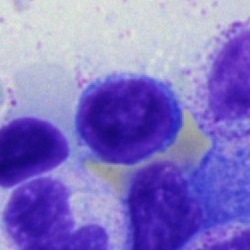Bone marrow aspirate smear, cell at the center — lymphocyte.